Bone marrow aspirate smear.
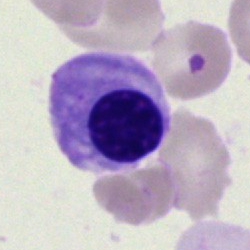
Cell = nucleated red cell.